Field centered on one cell · bone marrow aspirate smear.
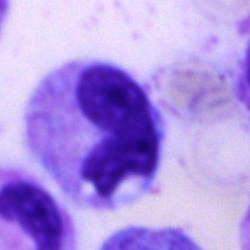

Q: What cell is this?
A: It is a metamyelocyte.